Bone marrow smear.
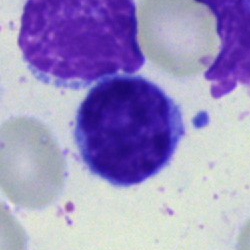

Classification = lymphocyte.